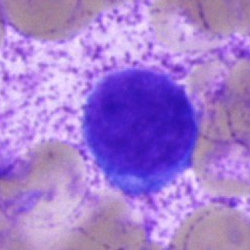 Impression — blast.